Bone marrow aspirate smear; May-Grünwald-Giemsa/Pappenheim stain
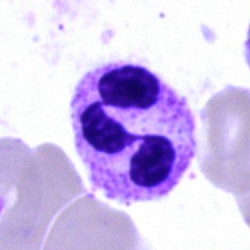Specimen: bone marrow smear.
Classification: polymorphonuclear neutrophil.
Lineage: myeloid.